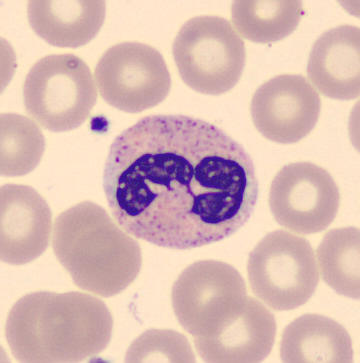 Q: What type of cell is this?
A: This is a segmented neutrophil.